Bone marrow smear · May-Grünwald-Giemsa/Pappenheim stain:
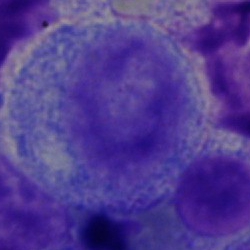Q: What is shown here?
A: This is a promyelocyte.